Bone marrow aspirate smear
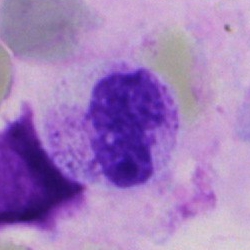
Cell at the center identified as a polymorphonuclear neutrophil.